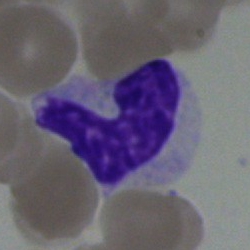

This is a band neutrophil.